Bone marrow smear: 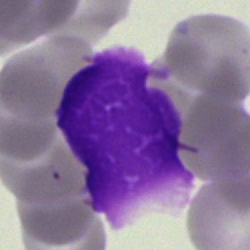 Showing an artefact.